250×250 · bone marrow smear — 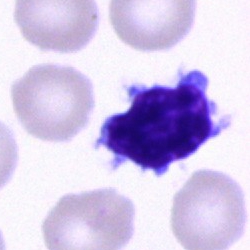 Morphology consistent with a lymphocyte.